Bone marrow smear: 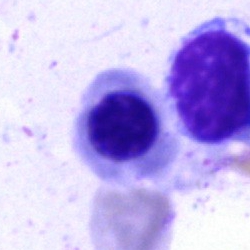

Q: What type of cell is this?
A: This is a nucleated red cell.